Bone marrow smear. 250×250: 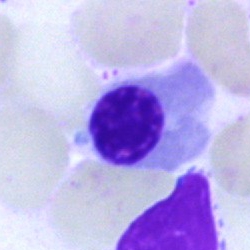
Showing an erythroblast.